Bone marrow smear:
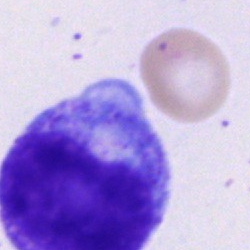
A progranulocyte.